Bone marrow smear: 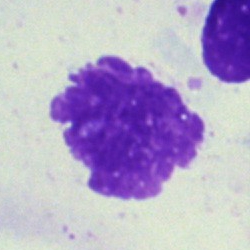

Q: What is shown here?
A: This is an artefact.